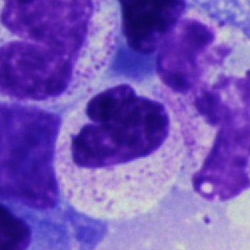Cell type — segmented neutrophil.